Peripheral blood film — 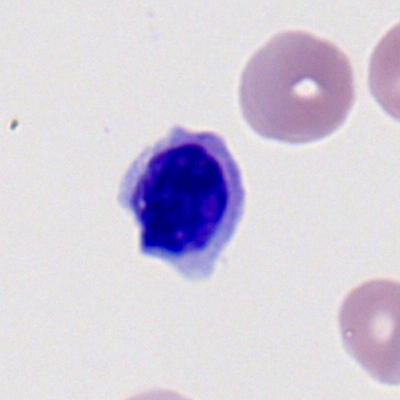Specimen: peripheral blood film.
Cell: erythroblast.
Lineage: erythroid.